Bone marrow aspirate smear · brightfield microscopy, 40× oil immersion · 250×250: 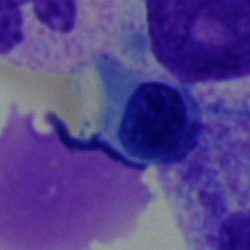 Cell type — erythroblast.